Pappenheim-stained; bone marrow aspirate smear — 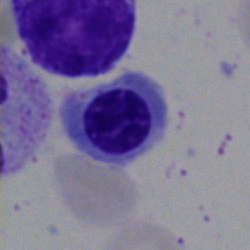This is a nucleated red blood cell.